Bone marrow aspirate smear:
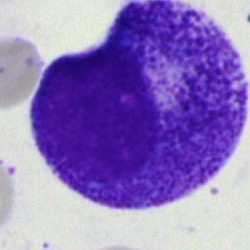 Cell: progranulocyte.